Bone marrow aspirate smear
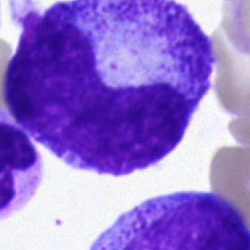
Q: What type of cell is this?
A: This is a progranulocyte.